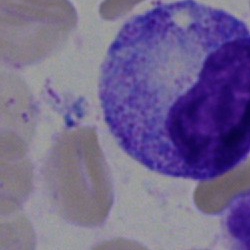
Q: Identify the cell.
A: Promyelocyte.